May-Grünwald-Giemsa stain. Bone marrow aspirate smear:
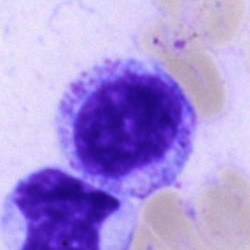 The classification is myelocyte.